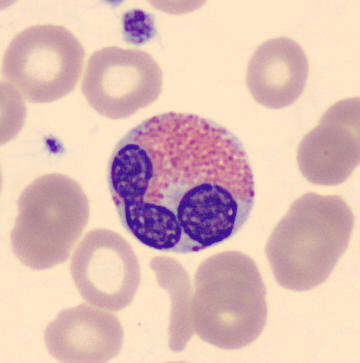
Specimen: peripheral blood smear.
Classification: eosinophilic granulocyte.
Lineage: myeloid.